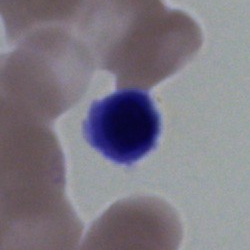Q: What cell is this?
A: A nucleated red cell.